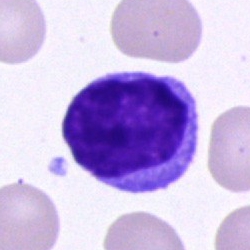
Morphology → lymphocyte.